CellaVision DM96 digital cell image. Peripheral blood smear. 360×363 px:
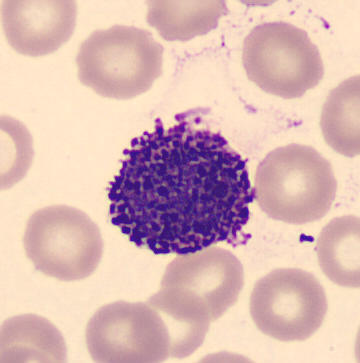 Specimen: peripheral blood smear.
Classification: basophilic granulocyte.
Lineage: myeloid.